Bone marrow aspirate smear; Pappenheim-stained
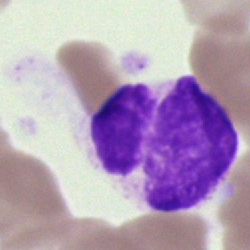

Morphology consistent with an artifact.